Cropped around one cell. May-Grünwald-Giemsa stain. Bone marrow aspirate smear — 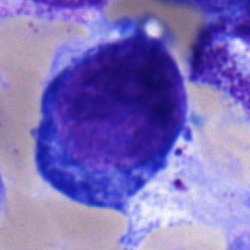 This is a proerythroblast.